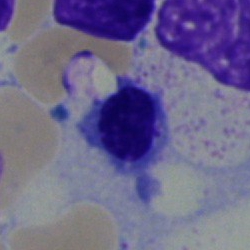The morphological class is nucleated red cell.